Image size 250×250 · bone marrow aspirate smear.
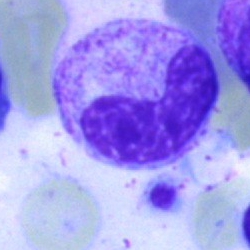Q: What is shown here?
A: It is a band-form neutrophil.